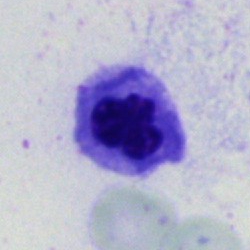 The morphological class is erythroblast.